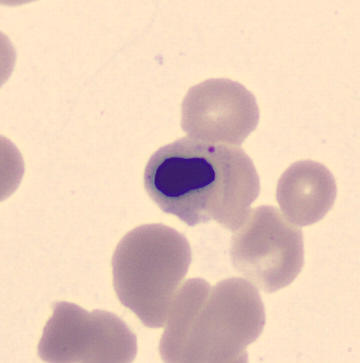Preparation: 360 by 363 pixels. Peripheral blood film.
Nucleated red blood cell.